250×250; bone marrow smear; brightfield microscopy, 40× oil immersion.
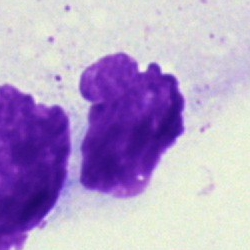Cell at the center identified as an artifact.